May-Grünwald-Giemsa/Pappenheim stain; bone marrow aspirate smear.
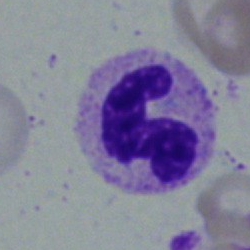

Specimen: bone marrow aspirate smear.
Cell: segmented neutrophil.
Lineage: myeloid.